Bone marrow smear: 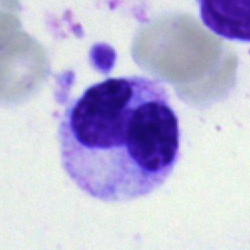

Q: Which cell type is shown here?
A: Stab cell.